40× oil immersion · bone marrow smear · May-Grünwald-Giemsa stain — 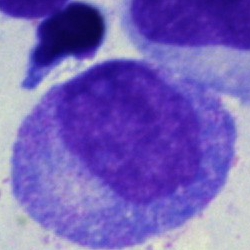 Specimen: bone marrow smear.
Morphological class: progranulocyte.
Lineage: myeloid.